Bone marrow aspirate smear.
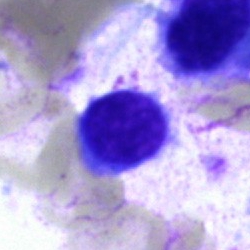

Classification — lymphocyte.